Bone marrow aspirate smear:
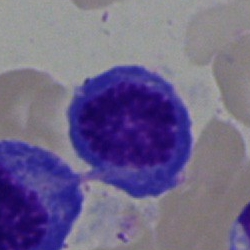 The cell shown is a normoblast.